Bone marrow smear — 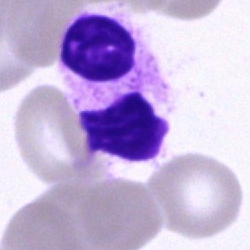 {"cell_type": "segmented neutrophil", "lineage": "myeloid"}